Bone marrow smear.
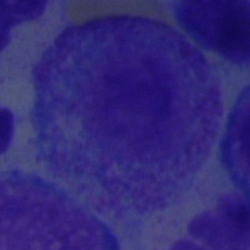 Morphology consistent with a progranulocyte.